Bone marrow smear. Brightfield, 40× oil-immersion objective. 250×250 px:
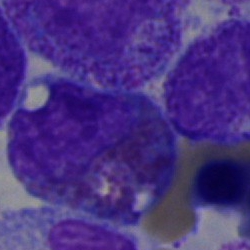
Morphology → eosinophil.